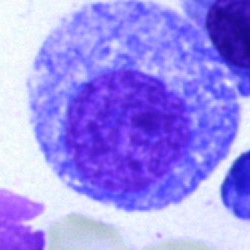

Promyelocyte.